Bone marrow aspirate smear; 40× objective, oil immersion — 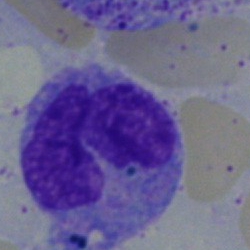Q: What is shown here?
A: A monocyte.